May-Grünwald-Giemsa stain · single-cell crop · bone marrow smear — 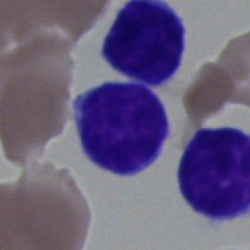
A lymphocyte.